Bone marrow smear. Cell of interest centered in the field.
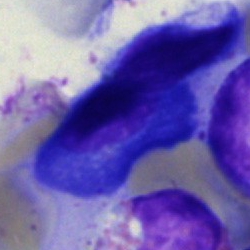Morphology — plasma cell.